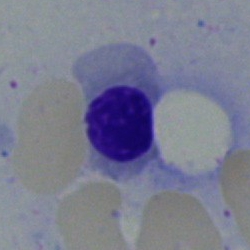 Cell type — normoblast.